Bone marrow aspirate smear — 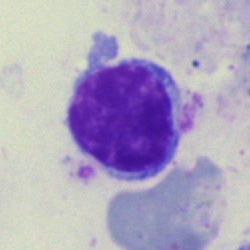 Q: What cell is this?
A: It is a lymphocyte.